Bone marrow smear
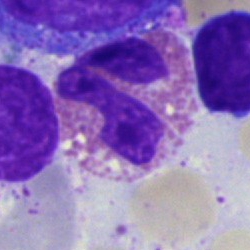
Specimen: bone marrow aspirate smear.
Cell type: eosinophilic granulocyte.